Brightfield microscopy, 40× oil immersion · MGG-stained · bone marrow smear:
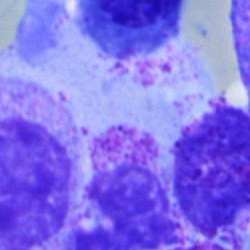

Morphological class: artifact.